Brightfield microscopy, 40× oil immersion; bone marrow smear; Pappenheim-stained — 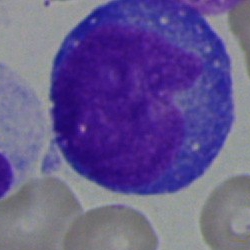
Impression — blast.